Cell of interest centered in the field. 250×250 px. Bone marrow aspirate smear
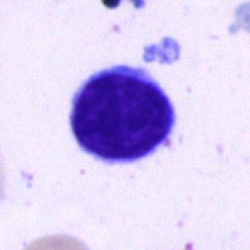Classification = lymphocyte.